Field centered on one cell · bone marrow smear: 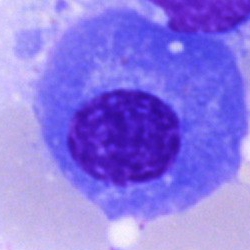
A plasma cell.